Bone marrow smear — 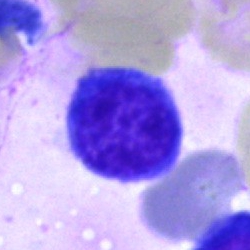

Lymphocyte.